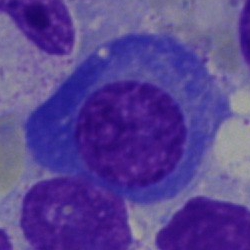The classification is plasma cell.